Brightfield microscopy, 40× oil immersion · bone marrow aspirate smear — 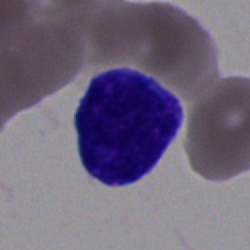
Q: What type of cell is this?
A: It is a blast.